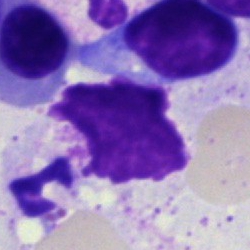

Single-cell crop from a bone marrow smear: artefact.